Bone marrow aspirate smear: 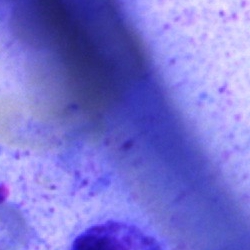
Artefact.